MGG-stained · bone marrow smear.
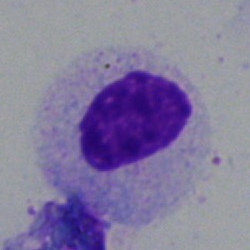

This is a myelocyte.